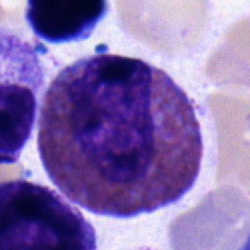 Eosinophilic granulocyte.